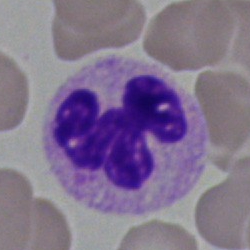The morphological class is segmented neutrophil.